Brightfield microscopy, 40× oil immersion. Bone marrow aspirate smear
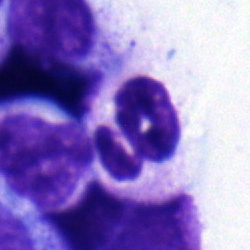 Cell type = segmented neutrophil.